Bone marrow smear · Pappenheim-stained · cell of interest centered in the field:
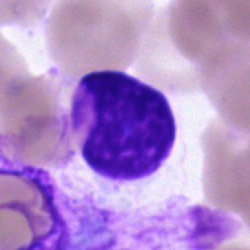The cell is artifact.